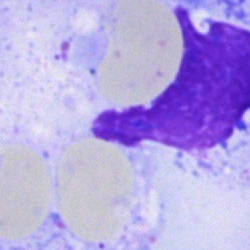Q: What is shown here?
A: Artefact.